Bone marrow smear.
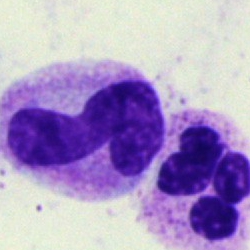 Impression — band neutrophil.